Peripheral blood smear. Romanowsky-stained — 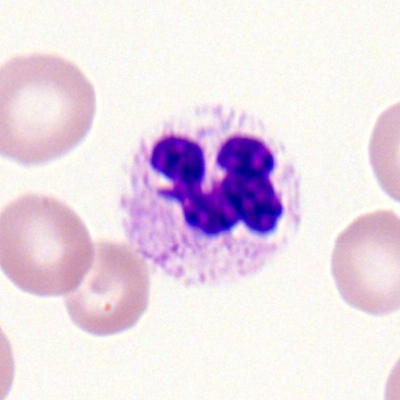
Cell at the center identified as a segmented neutrophil.